Bone marrow smear: 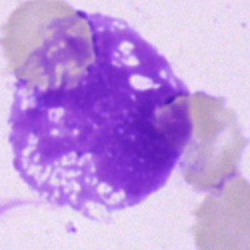Showing an artefact.